Bone marrow smear:
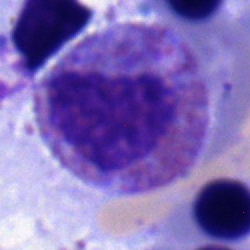 Classification = eosinophilic granulocyte.